Brightfield microscopy, 40× oil immersion; bone marrow aspirate smear: 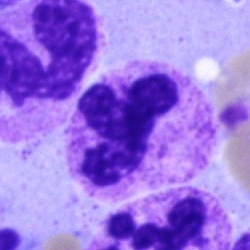 Segmented neutrophil.